Brightfield microscopy, 40× oil immersion · bone marrow aspirate smear · single-cell crop: 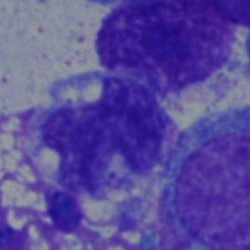 Cell — monocyte.